Bone marrow smear.
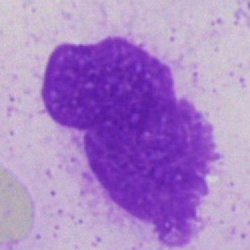Specimen: bone marrow smear.
Cell type: artifact.